Single-cell crop. Bone marrow smear — 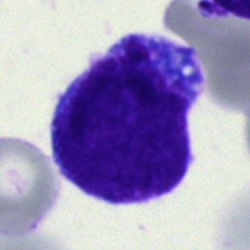 Specimen: bone marrow smear.
Classification: blast.